40× oil immersion. 250×250 px. Bone marrow smear: 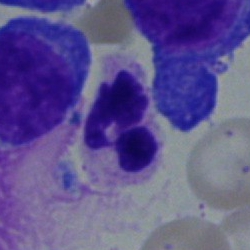
Polymorphonuclear neutrophil.